250×250 px · bone marrow aspirate smear — 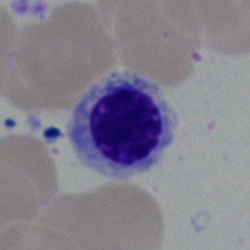
Showing a nucleated red blood cell.